Brightfield, 40× oil-immersion objective; bone marrow aspirate smear:
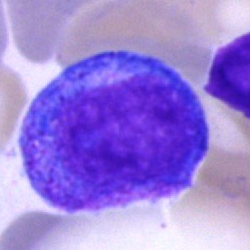

Cell type = progranulocyte.